Bone marrow aspirate smear
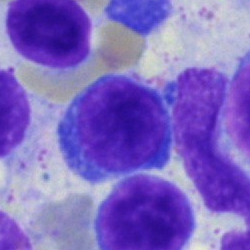

Impression → lymphocyte.